May-Grünwald-Giemsa/Pappenheim stain · bone marrow smear.
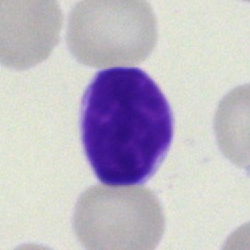 Cell at the center identified as a lymphocyte.